Bone marrow smear: 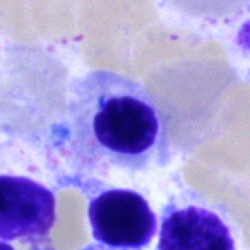Classification = normoblast.